Bone marrow smear — 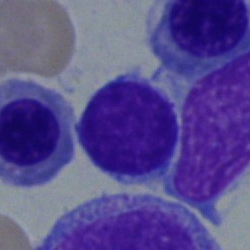Cell type — lymphocyte.